Bone marrow aspirate smear: 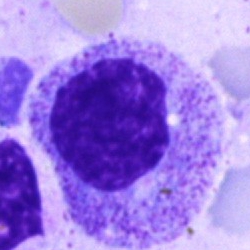
Q: Identify the cell.
A: A promyelocyte.